40× objective, oil immersion. Bone marrow aspirate smear: 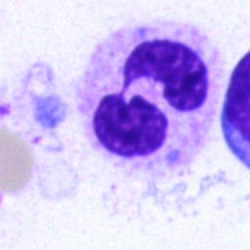

Morphological class — polymorphonuclear neutrophil.